Bone marrow aspirate smear:
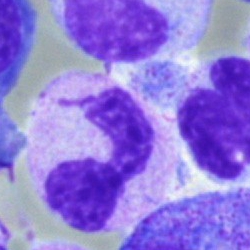
This is a band-form neutrophil.